Bone marrow aspirate smear: 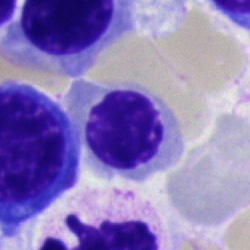 Cell = normoblast.